Peripheral blood film. Romanowsky-stained:
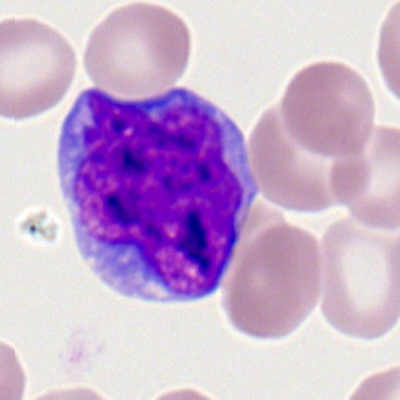Myeloblast.